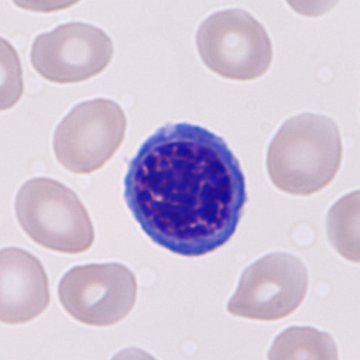

Acquisition: Peripheral blood smear; cropped around one cell.
Classification: normoblast.